Bone marrow aspirate smear; brightfield microscopy, 40× oil immersion; cell of interest centered in the field.
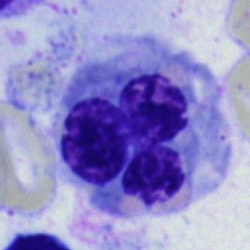

Cell at the center identified as a normoblast.